Bone marrow smear:
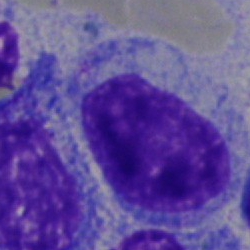Morphology — progranulocyte.